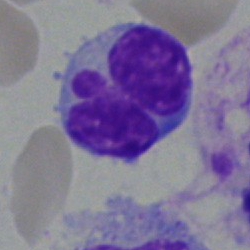

Showing a lymphocyte.